Peripheral blood film.
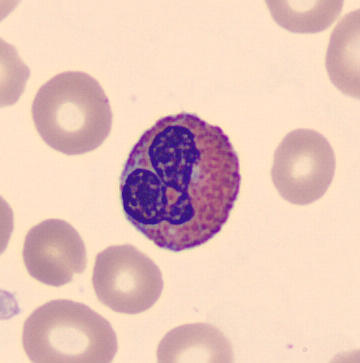Q: What type of cell is this?
A: This is an eosinophilic granulocyte.